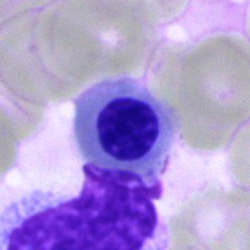Impression → nucleated red cell.